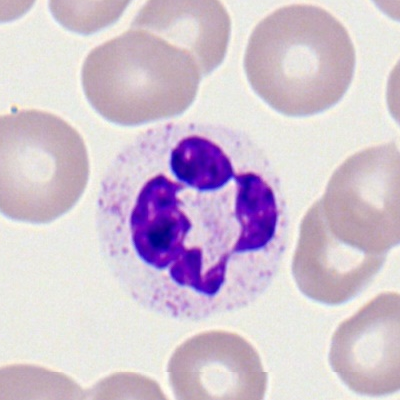

This is a neutrophil (segmented).